Bone marrow aspirate smear — 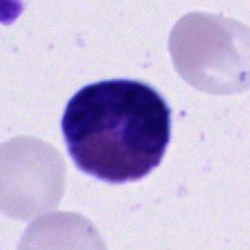

Showing an eosinophilic granulocyte.